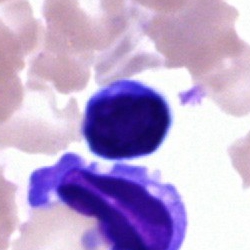

Q: What type of cell is this?
A: A lymphocyte.